100× oil immersion; peripheral blood smear; cell of interest centered in the field.
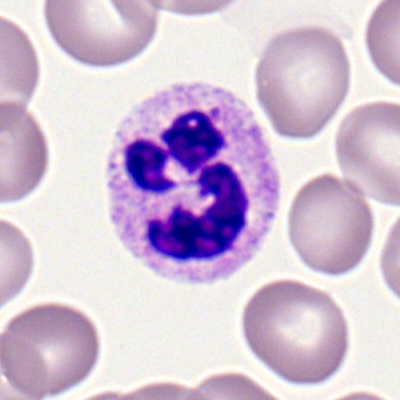 The morphological class is polymorphonuclear neutrophil.